250 by 250 pixels; bone marrow aspirate smear — 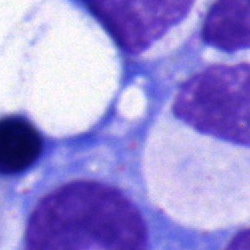 {"cell_type": "metamyelocyte", "lineage": "myeloid"}